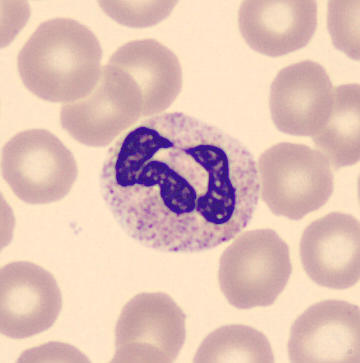Cell — segmented neutrophil.